Peripheral blood smear.
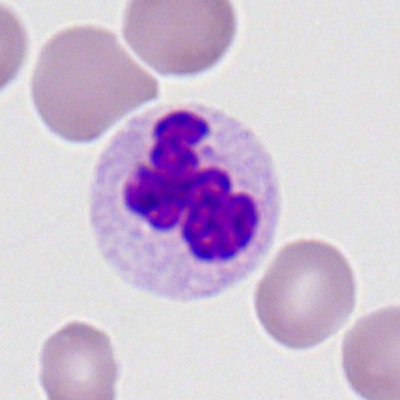
The classification is segmented neutrophil.